Bone marrow smear; 250×250; brightfield, 40× oil-immersion objective:
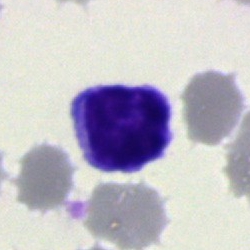

{"cell_type": "lymphocyte", "lineage": "lymphoid"}